Peripheral blood smear; brightfield, 100× oil-immersion objective:
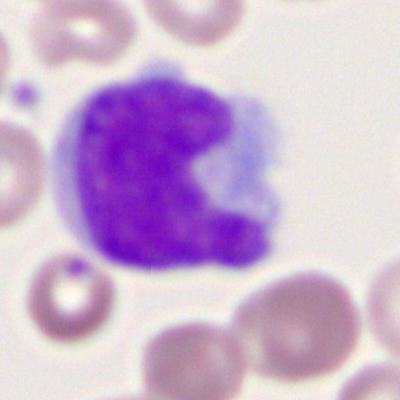 The morphological class is monocyte.